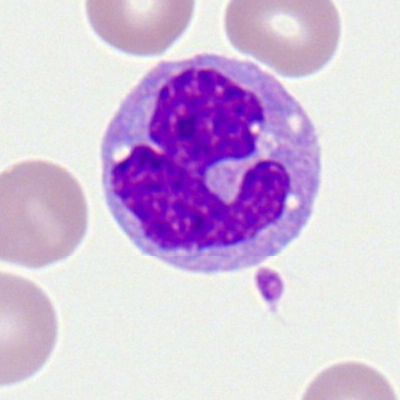 A monocyte on a peripheral blood smear.